Bone marrow smear.
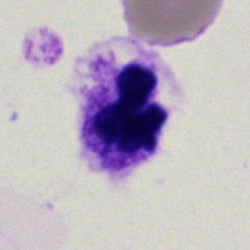Showing a neutrophil (segmented).